Bone marrow smear:
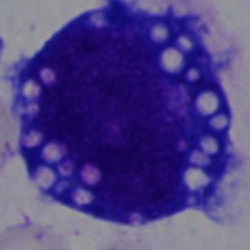Showing a blast cell.